Bone marrow aspirate smear · cropped around one cell
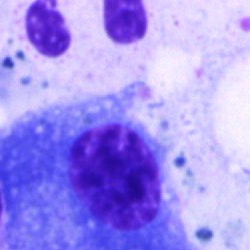
This is a plasmacyte.